Bone marrow aspirate smear: 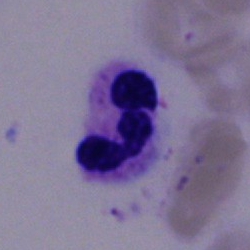Cell at the center identified as a segmented neutrophil.